Single-cell crop · May-Grünwald-Giemsa/Pappenheim stain · bone marrow aspirate smear.
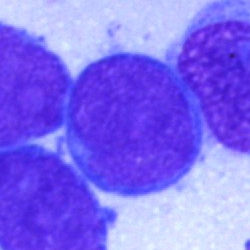

{"cell_type": "blast"}